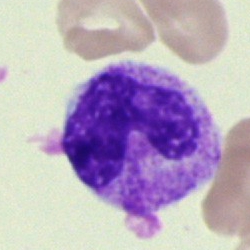
Q: What is the morphological classification of this cell?
A: A stab cell.